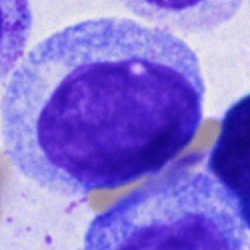
Specimen: bone marrow aspirate smear.
Cell: progranulocyte.